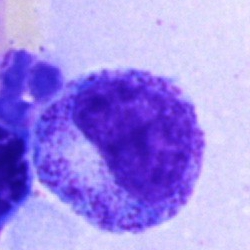 Morphology consistent with a progranulocyte.